Peripheral blood film
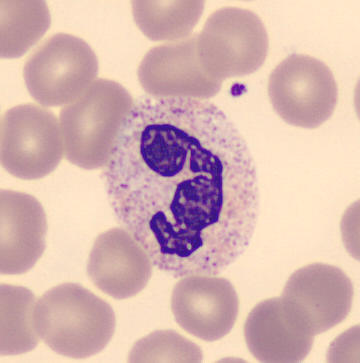 A neutrophil (segmented).